Bone marrow smear
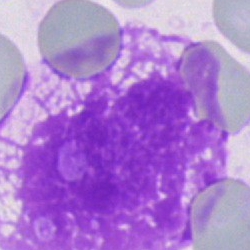Artefact.